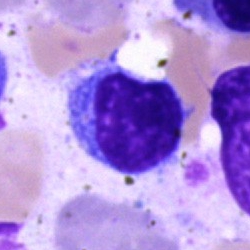Bone marrow aspirate smear, cell at the center — lymphocyte.